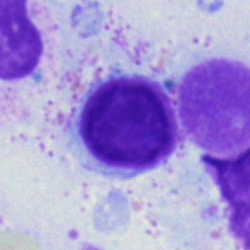

Morphological class — lymphocyte.